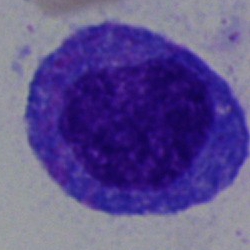
Cell at the center identified as a progranulocyte.